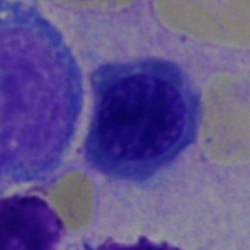 Cell type: nucleated red blood cell.